Bone marrow smear: 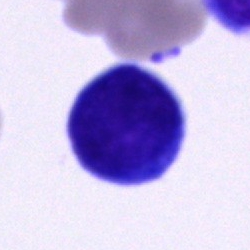

Morphological class — unidentifiable cell.